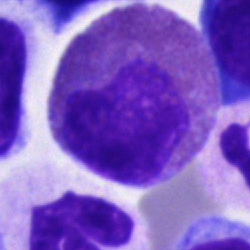Q: What is shown here?
A: Eosinophil.